Bone marrow aspirate smear:
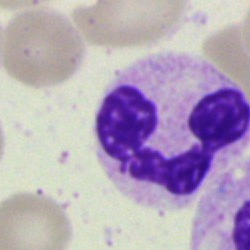Polymorphonuclear neutrophil.